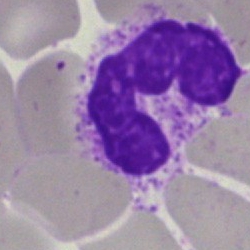 Specimen: bone marrow smear.
Cell: artifact.